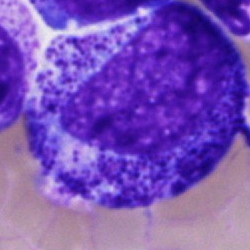Q: What cell is this?
A: A promyelocyte.